MGG-stained · bone marrow smear:
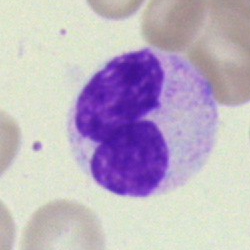

A segmented neutrophil.